Bone marrow aspirate smear — 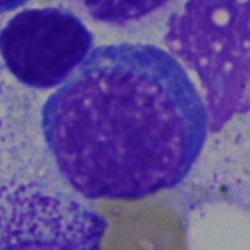 Classification: erythroblast.